Bone marrow aspirate smear. MGG-stained — 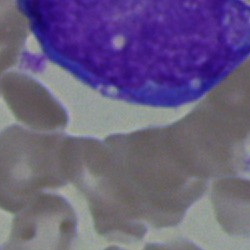 Specimen: bone marrow smear.
Cell type: blast.